Single-cell crop · bone marrow aspirate smear — 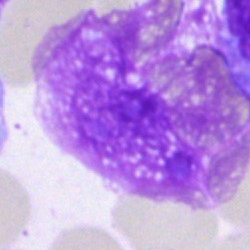Cell at the center identified as an artefact.